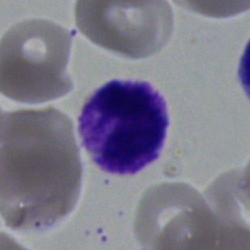 The cell is segmented neutrophil.